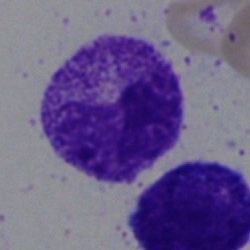 Specimen: bone marrow smear.
Cell: metamyelocyte.